Bone marrow aspirate smear: 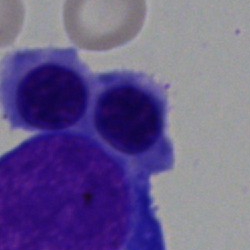A normoblast.